Bone marrow smear: 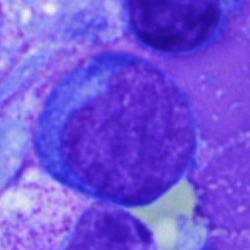
Classification = blast.